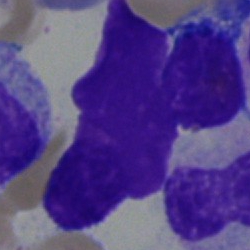
The cell shown is an artifact.